Bone marrow aspirate smear: 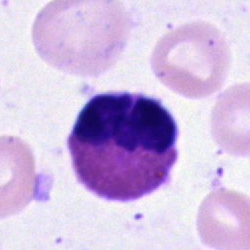

Eosinophil.